Peripheral blood smear — 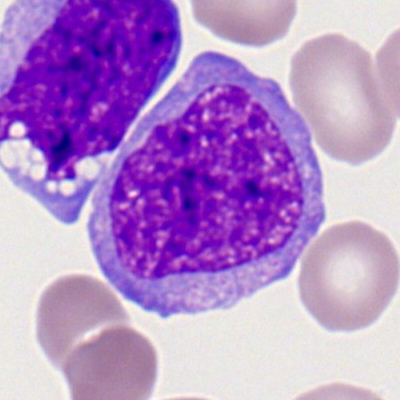 Morphological class: monocyte.